Bone marrow smear:
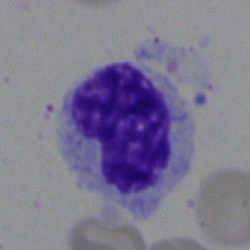 Morphological class — metamyelocyte.